Bone marrow smear:
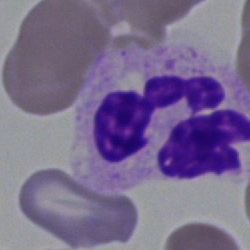

Q: What type of cell is this?
A: A neutrophil (segmented).